Bone marrow aspirate smear
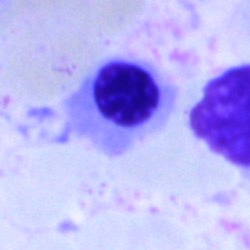Nucleated red blood cell.